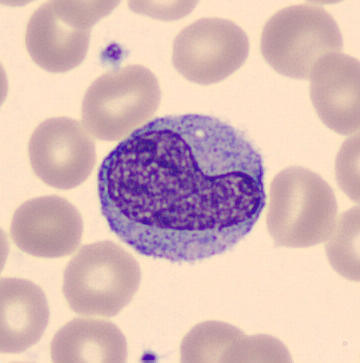

Cell = monocyte.
Preparation: MGG stain · peripheral blood film.